May-Grünwald-Giemsa/Pappenheim stain; bone marrow smear.
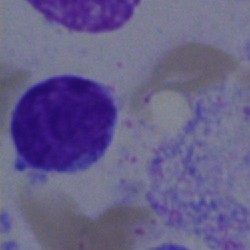
Impression → lymphocyte.